Bone marrow smear:
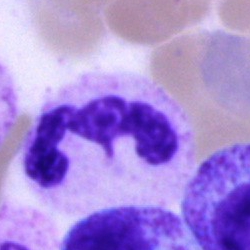

The cell is neutrophil (segmented).